Cell of interest centered in the field · bone marrow aspirate smear.
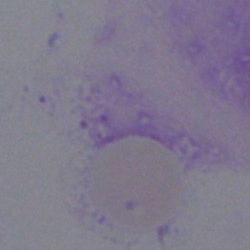

Artifact.